Brightfield, 40× oil-immersion objective · bone marrow smear: 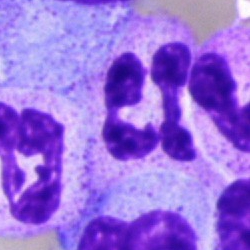
Cell type — segmented neutrophil.